40× oil immersion; bone marrow smear: 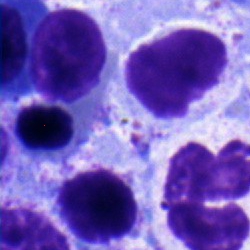Morphology consistent with an erythroblast.